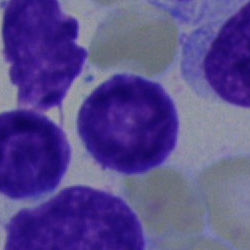 Bone marrow smear showing a blast cell.